Bone marrow smear.
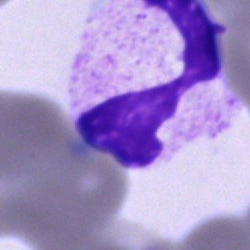

Classification: neutrophil (segmented).